Bone marrow aspirate smear; 40× oil immersion:
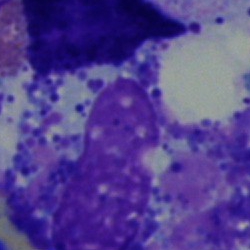
This is an other cell type.